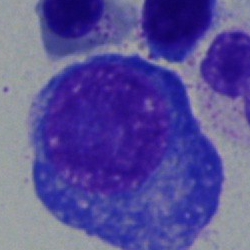 Cell type = plasmacyte.